Bone marrow aspirate smear.
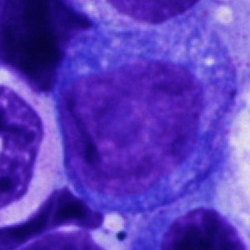 Promyelocyte.